CellaVision DM96 digital cell image · peripheral blood film · single-cell crop — 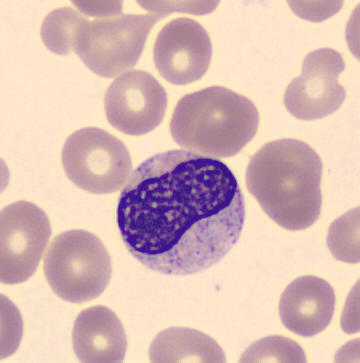
Morphology consistent with a metamyelocyte.